Bone marrow smear. 40× objective, oil immersion. Cell of interest centered in the field.
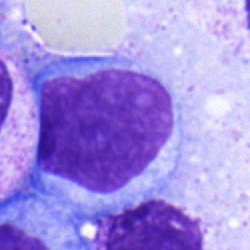 Classification = lymphocyte.